Bone marrow aspirate smear:
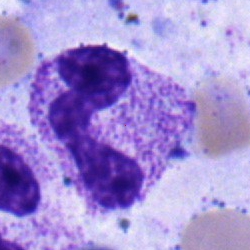Cell type = neutrophil (band).